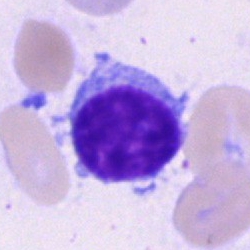 Morphology → lymphocyte.